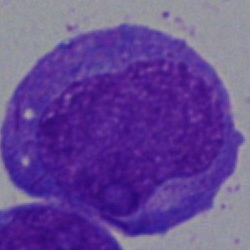
Cell type — progranulocyte.